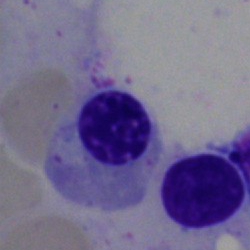Impression — nucleated red cell.